Bone marrow aspirate smear; field centered on one cell.
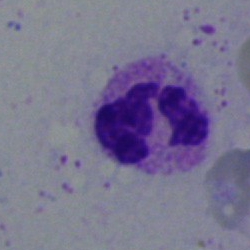 Showing a segmented neutrophil.